Bone marrow smear:
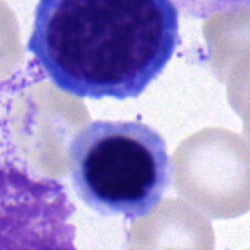
{"cell_type": "erythroblast"}